Pappenheim-stained · bone marrow smear · cropped around one cell
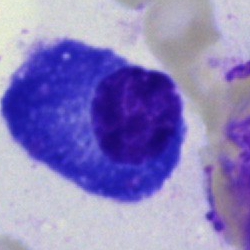 Showing a plasmacyte.